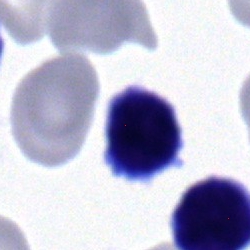 Morphological class = lymphocyte.